Bone marrow aspirate smear.
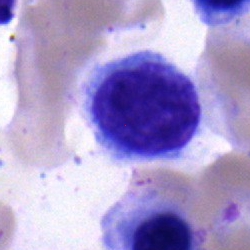 {"cell_type": "hairy cell", "lineage": "lymphoid"}